Bone marrow smear. Cropped around one cell.
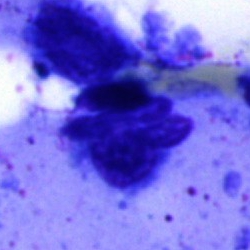 Cell type = artefact.